Peripheral blood smear: 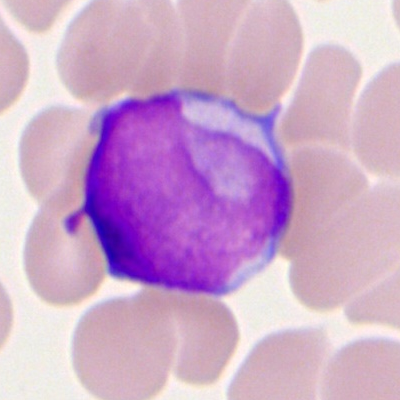Cell type: myeloblast.